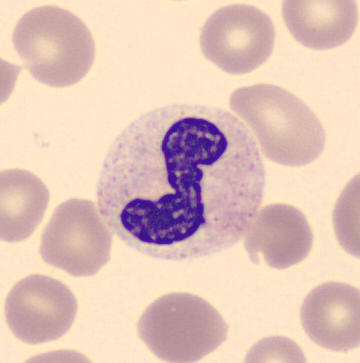Peripheral blood film.
Identified as a stab cell.